Bone marrow smear · cell of interest centered in the field: 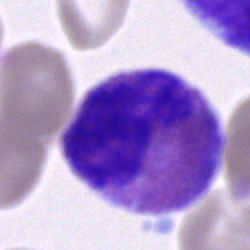

Q: What cell is this?
A: An eosinophil.